250×250; bone marrow smear — 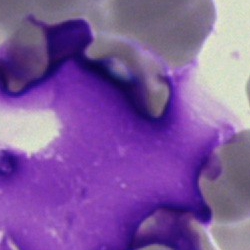Morphological class = artefact.